Bone marrow smear — 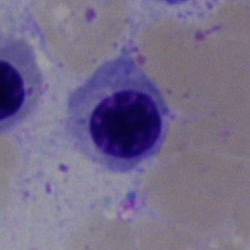

The cell type is nucleated red blood cell.